Brightfield microscopy, 40× oil immersion. Bone marrow aspirate smear
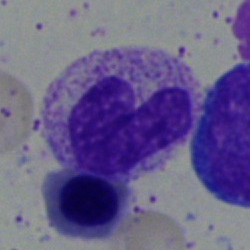
Impression — stab cell.